Bone marrow aspirate smear: 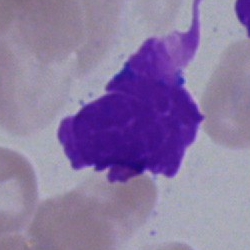 Q: What is shown here?
A: Artifact.